Bone marrow smear · brightfield microscopy, 40× oil immersion — 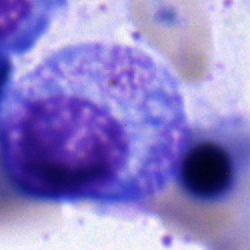Morphological class = progranulocyte.